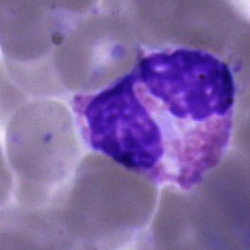
Q: What is shown here?
A: This is an eosinophilic granulocyte.